Bone marrow smear.
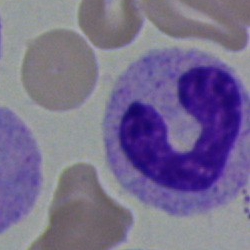 Cell type = band neutrophil.